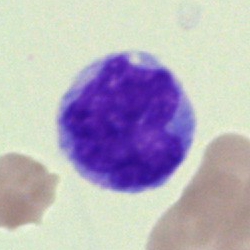
A monocyte.